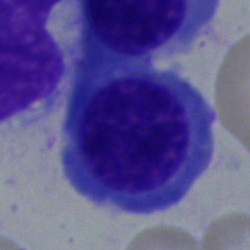

Cell type — nucleated red cell.